Bone marrow aspirate smear · MGG-stained:
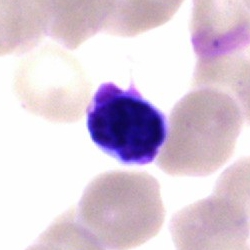Q: What is shown here?
A: This is an artifact.